Brightfield, 40× oil-immersion objective · May-Grünwald-Giemsa stain · bone marrow aspirate smear: 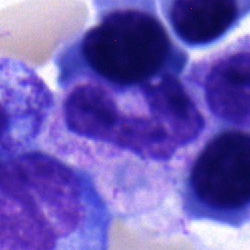Neutrophil (segmented).